Bone marrow smear; MGG-stained: 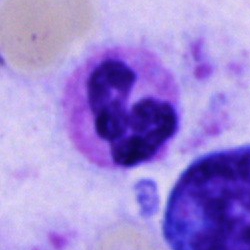

Cell: neutrophil (segmented).